250×250 px. Bone marrow smear
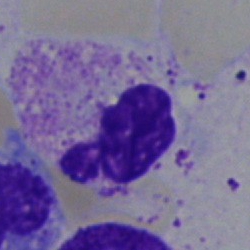The cell shown is a neutrophil (segmented).